Bone marrow smear · single-cell crop · 40× oil immersion: 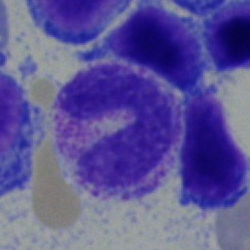
Q: What cell is this?
A: It is a metamyelocyte.